Brightfield, 40× oil-immersion objective; bone marrow smear
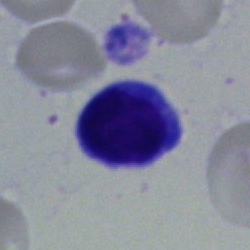
Morphology consistent with a lymphocyte.